Peripheral blood film
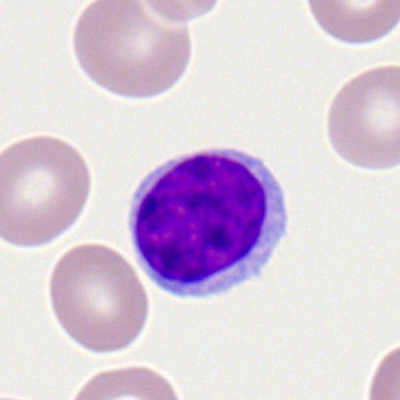

Cell at the center identified as a typical lymphocyte.